Bone marrow aspirate smear
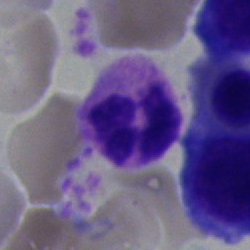
The cell shown is a segmented neutrophil.